Bone marrow aspirate smear
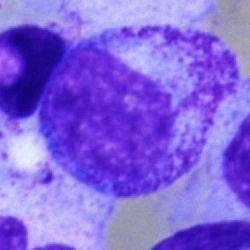

Showing a myelocyte.